Peripheral blood smear; M8 digital microscope (Precipoint), 100× oil immersion; Romanowsky-type stain
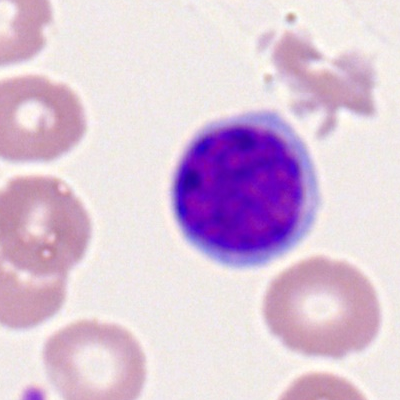
Typical lymphocyte.